Single-cell crop · bone marrow aspirate smear.
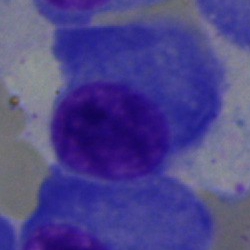

Showing a plasmacyte.